Bone marrow aspirate smear — 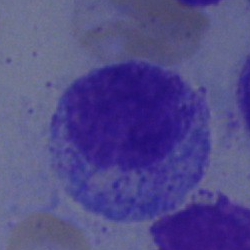A myelocyte.